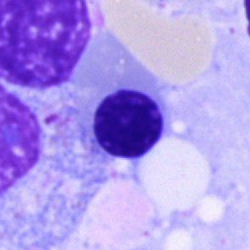 Classification: nucleated red cell.